Bone marrow aspirate smear — 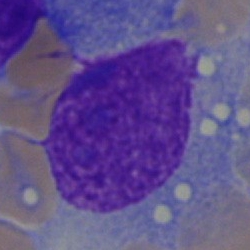Classification = blast cell.